Bone marrow aspirate smear.
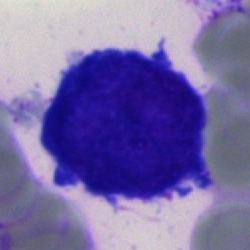Showing a blast.